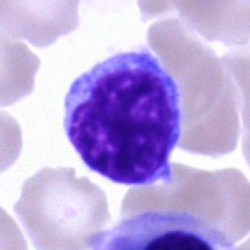The morphological class is lymphocyte.